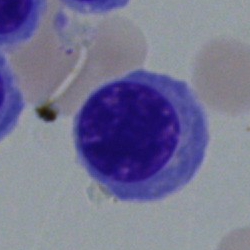

Morphological class = nucleated red blood cell.